250×250 px · bone marrow smear · 40× oil immersion: 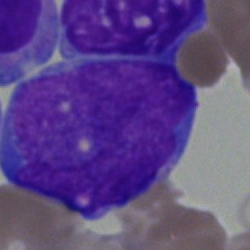

Showing a blast.